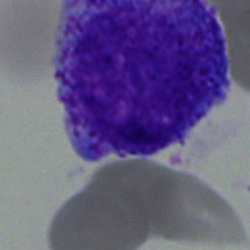

Q: What is shown here?
A: This is a promyelocyte.